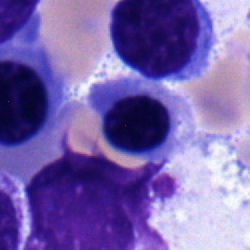
A nucleated red blood cell.